Bone marrow smear; brightfield microscopy, 40× oil immersion: 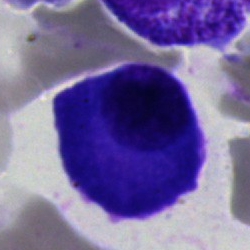 Plasmacyte.